Bone marrow smear. Brightfield microscopy, 40× oil immersion: 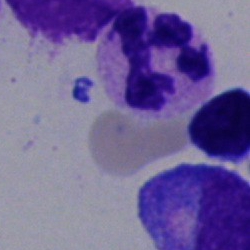

A neutrophil (segmented).